Bone marrow aspirate smear · field centered on one cell.
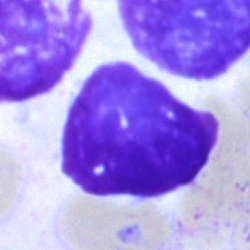
This is an artefact.